40× oil immersion; bone marrow aspirate smear: 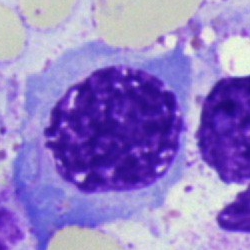Q: What cell is this?
A: This is a nucleated red blood cell.